Bone marrow aspirate smear — 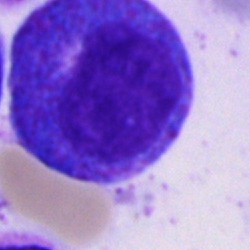

Impression → progranulocyte.